Peripheral blood smear: 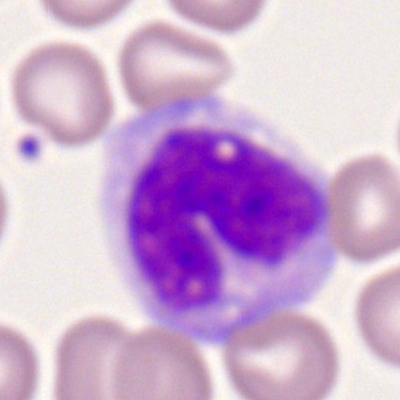

Cell type = monocyte.